Bone marrow aspirate smear · MGG-stained:
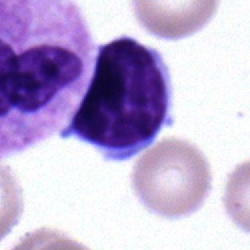Cell — lymphocyte.